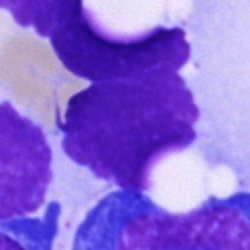Morphology → artifact.